40× oil immersion; field centered on one cell; bone marrow aspirate smear — 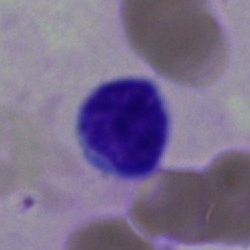
Morphological class — lymphocyte.